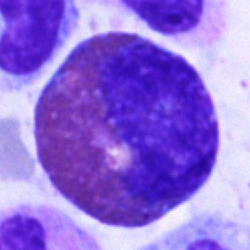 Morphology — eosinophilic granulocyte.